Bone marrow smear: 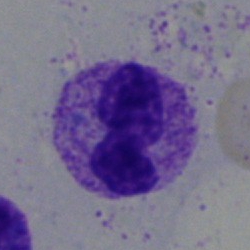

Morphology consistent with a segmented neutrophil.